Bone marrow aspirate smear: 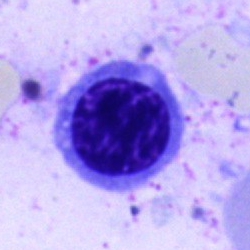Cell type = nucleated red blood cell.